Bone marrow aspirate smear — 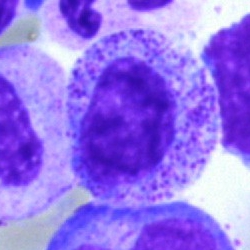

Morphological class = myelocyte.